Bone marrow smear; cell of interest centered in the field:
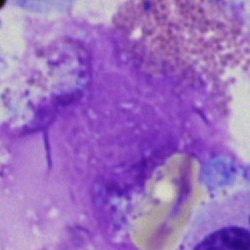

Q: What is shown here?
A: Artefact.